Bone marrow smear: 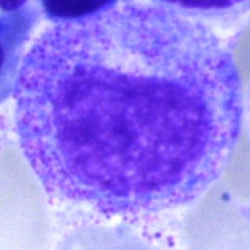
Cell type: promyelocyte.